Peripheral blood smear
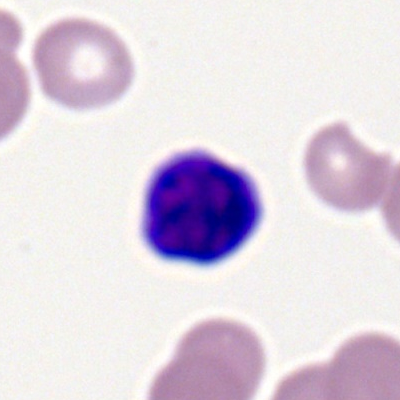
The classification is lymphocyte.